Brightfield, 40× oil-immersion objective · May-Grünwald-Giemsa/Pappenheim stain · bone marrow smear:
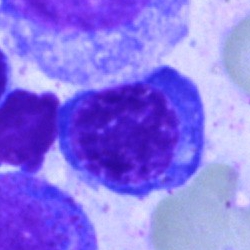 Cell — normoblast.